400×400 px; peripheral blood smear.
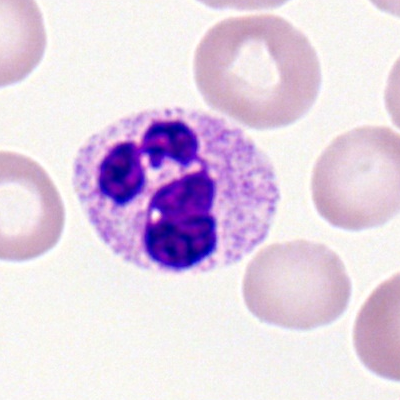 Cell type — neutrophil (segmented).